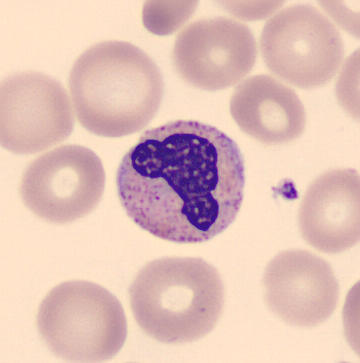Specimen: peripheral blood smear.
Cell type: band neutrophil.
Lineage: myeloid.